Bone marrow aspirate smear · May-Grünwald-Giemsa stain — 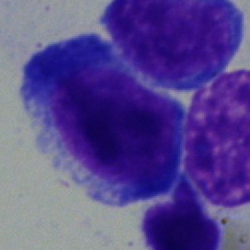
Classification — pronormoblast.